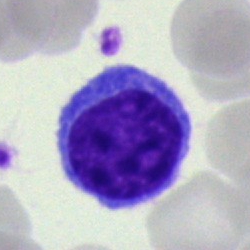Q: What is the morphological classification of this cell?
A: This is a lymphocyte.